Bone marrow aspirate smear:
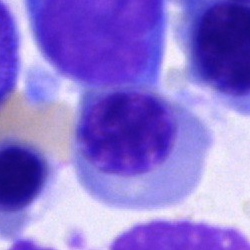

Q: What type of cell is this?
A: A nucleated red cell.